Bone marrow aspirate smear. 40× oil immersion. Image size 250×250 — 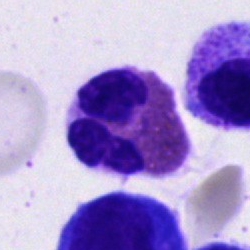Eosinophil.